Bone marrow aspirate smear. 40× oil immersion. Image size 250×250.
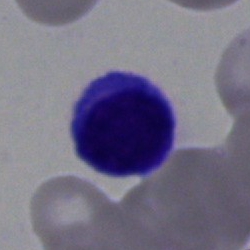

The cell shown is a lymphocyte.